Bone marrow aspirate smear
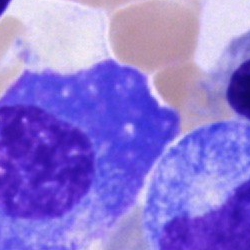

A plasma cell.